Bone marrow smear:
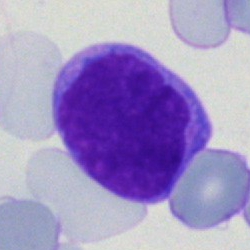
This is a blast.